250×250 px. Bone marrow aspirate smear
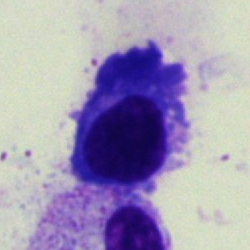

The cell shown is a plasmacyte.